Bone marrow smear · 40× objective, oil immersion — 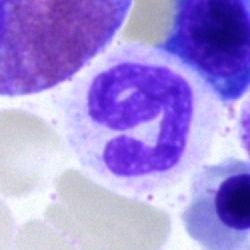

Cell — neutrophil (segmented).